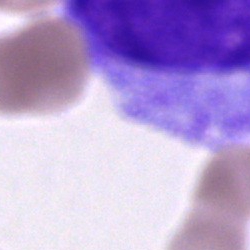
This is an unidentifiable cell.